Bone marrow aspirate smear:
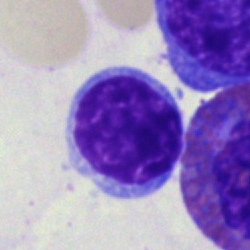Specimen: bone marrow aspirate smear.
Cell type: lymphocyte.